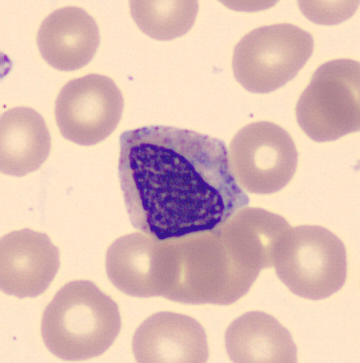Impression — metamyelocyte.